Bone marrow smear
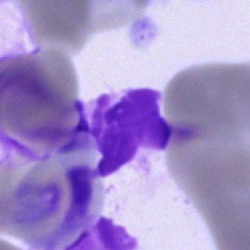
Morphology — artefact.